May-Grünwald-Giemsa stain. Bone marrow smear
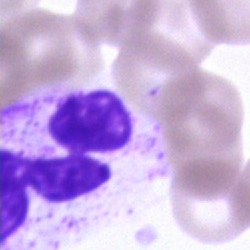
A polymorphonuclear neutrophil.